Bone marrow smear: 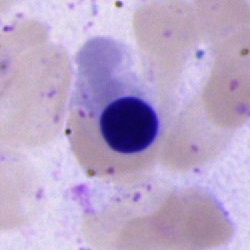

Nucleated red cell.